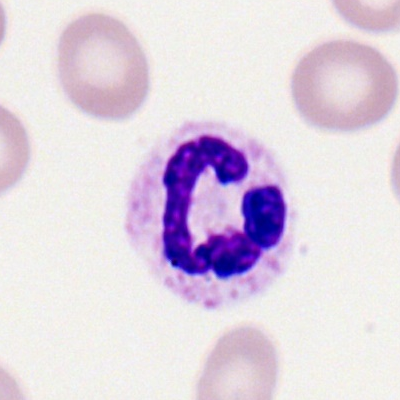
The cell is segmented neutrophil.